Bone marrow aspirate smear — 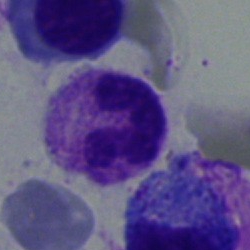The cell shown is a neutrophil (segmented).